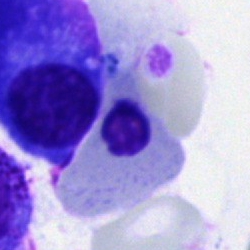
Impression — nucleated red cell.